Peripheral blood smear. Romanowsky stain. Cropped around one cell — 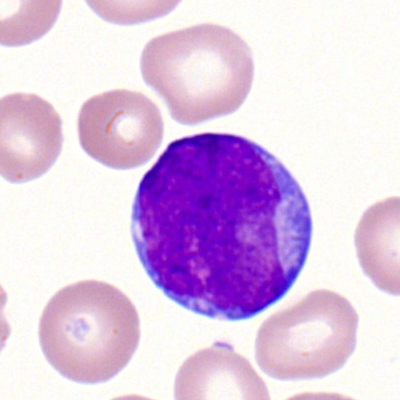 Myeloblast.